Pappenheim-stained; bone marrow aspirate smear: 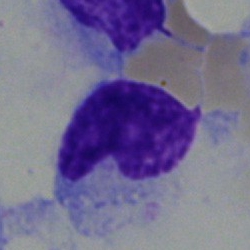 Impression — hairy cell.